Bone marrow smear · 250×250 · field centered on one cell.
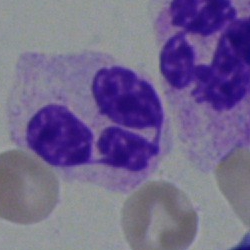
Specimen: bone marrow smear.
Classification: neutrophil (segmented).
Lineage: myeloid.